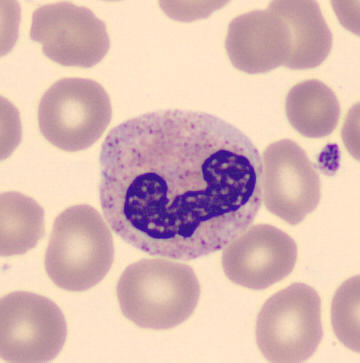
A band-form neutrophil.